Bone marrow smear
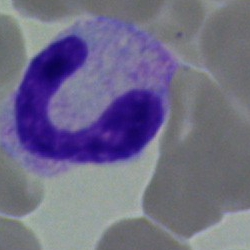 Morphology → band neutrophil.